Bone marrow aspirate smear
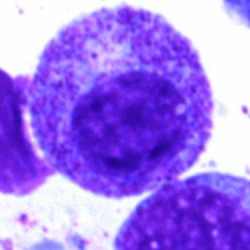 Classification: myelocyte.